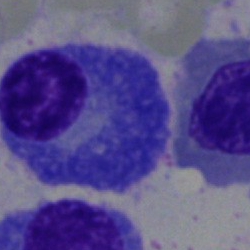 Morphological class — plasmacyte.